400×400; Romanowsky-type stain; peripheral blood film — 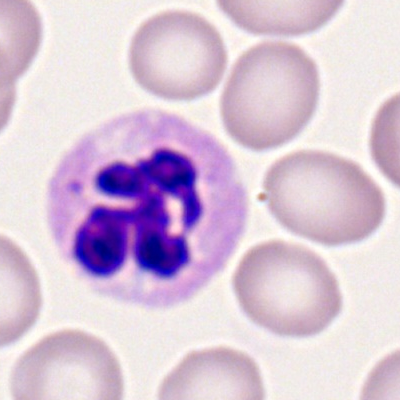Q: What is the morphological classification of this cell?
A: It is a neutrophil (segmented).